Bone marrow smear:
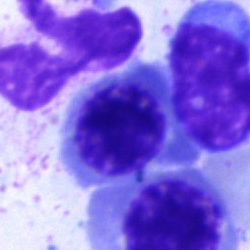

Cell — nucleated red cell.